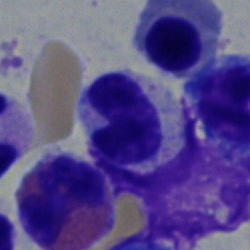

The cell is metamyelocyte.